Bone marrow smear; brightfield microscopy, 40× oil immersion — 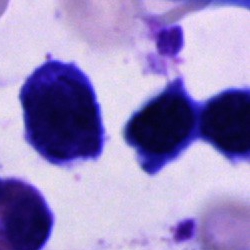 Classification: unidentifiable cell.